Bone marrow smear:
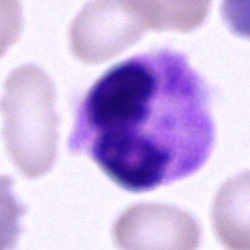

The cell type is neutrophil (segmented).